Bone marrow aspirate smear: 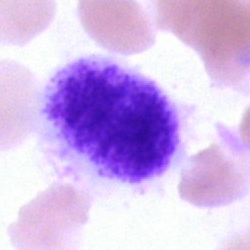

Q: What is shown here?
A: Artefact.